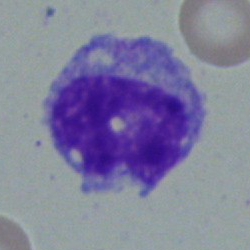
Morphological class: monocyte.